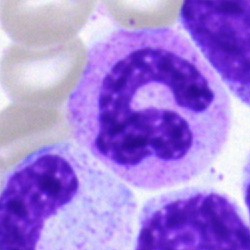Q: What type of cell is this?
A: Neutrophil (segmented).